Bone marrow aspirate smear: 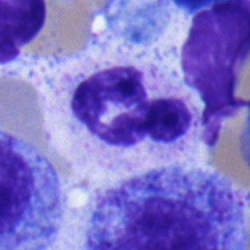The cell shown is a neutrophil (segmented).